Bone marrow smear — 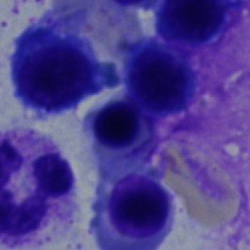The cell shown is an erythroblast.